Bone marrow smear:
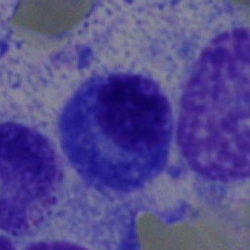

{"cell_type": "plasma cell", "lineage": "lymphoid"}